Cropped around one cell; bone marrow aspirate smear
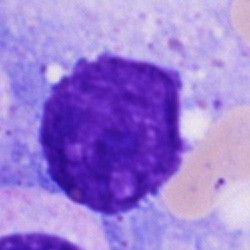Impression → artifact.